Cropped around one cell; bone marrow aspirate smear; 250×250
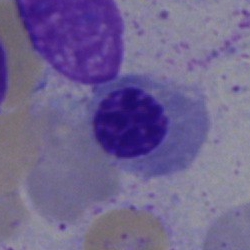Classification — nucleated red blood cell.